May-Grünwald-Giemsa stain · single-cell crop · bone marrow aspirate smear — 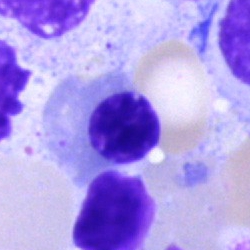
Q: What type of cell is this?
A: This is a nucleated red blood cell.